Image size 250×250; bone marrow aspirate smear; MGG-stained:
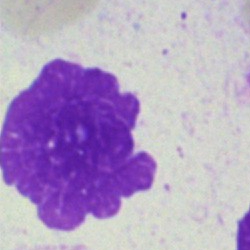

Morphological class — artefact.